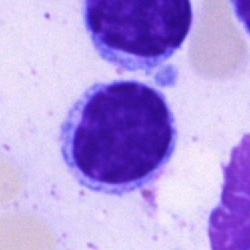
Q: What type of cell is this?
A: Lymphocyte.